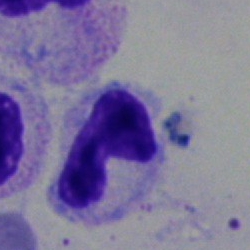

Cell at the center identified as a polymorphonuclear neutrophil.